Bone marrow smear; brightfield, 40× oil-immersion objective; cropped around one cell.
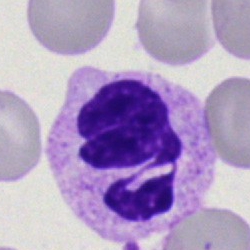
A polymorphonuclear neutrophil.